Bone marrow smear · cell of interest centered in the field · May-Grünwald-Giemsa stain: 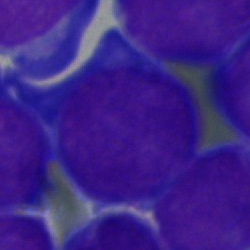
Impression → blast.